Brightfield, 40× oil-immersion objective · bone marrow smear: 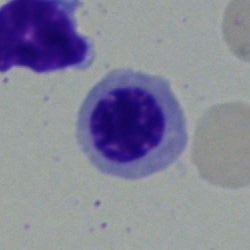
This is a nucleated red cell.